Bone marrow smear:
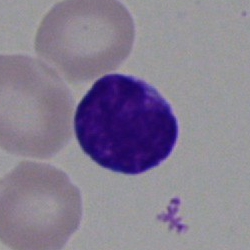

Morphology — blast cell.